Bone marrow aspirate smear: 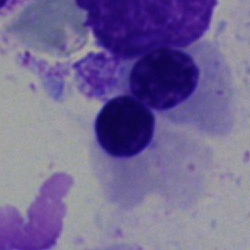

Classification = nucleated red cell.